Bone marrow aspirate smear — 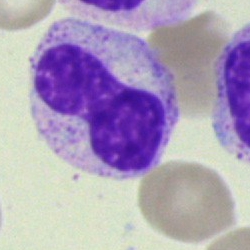
Morphology → band-form neutrophil.